Bone marrow aspirate smear — 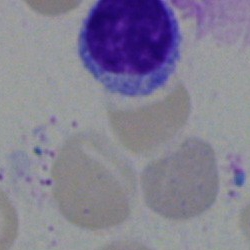

Morphology → lymphocyte.